Bone marrow aspirate smear.
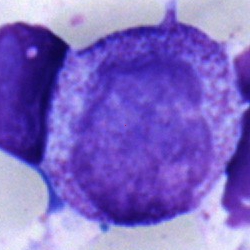 Cell type = myelocyte.